Peripheral blood film — 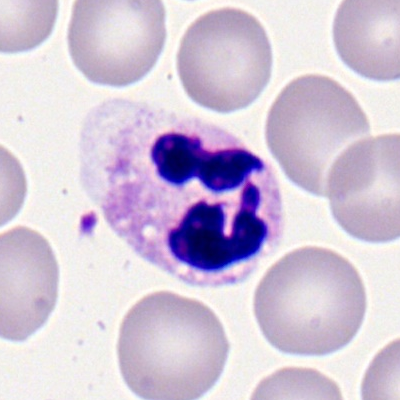Q: What type of cell is this?
A: This is a polymorphonuclear neutrophil.